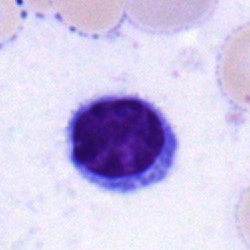
Impression — lymphocyte.